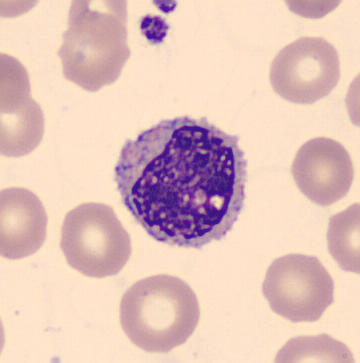

Image: Peripheral blood film.
Cell: myelocyte.